Brightfield, 40× oil-immersion objective · bone marrow aspirate smear — 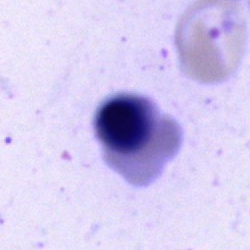
Morphology — nucleated red blood cell.